Cell of interest centered in the field; brightfield microscopy, 40× oil immersion; bone marrow aspirate smear: 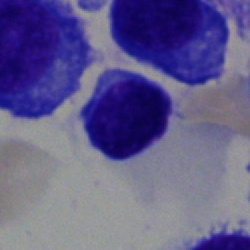Cell at the center identified as a lymphocyte.